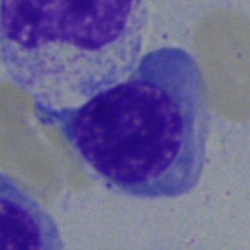 Classification — erythroblast.